Bone marrow aspirate smear
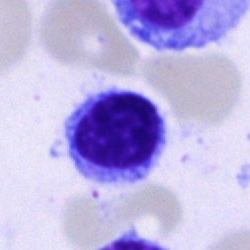
Cell type — plasma cell.